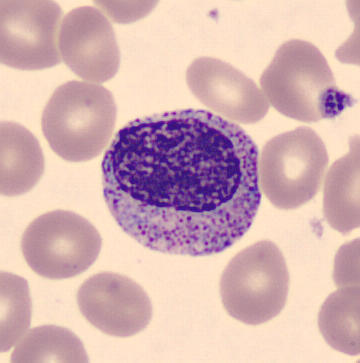 Morphological class — myelocyte.
Acquisition: Peripheral blood smear · cell of interest centered in the field.